Bone marrow smear; field centered on one cell:
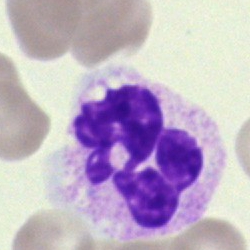
Cell type: neutrophil (segmented).